Bone marrow smear.
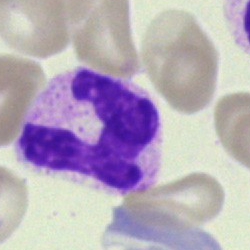
The cell shown is a polymorphonuclear neutrophil.